Bone marrow aspirate smear: 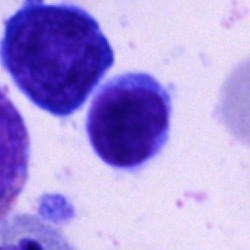 Cell: lymphocyte.